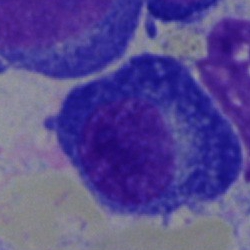
Bone marrow smear showing a plasmacyte.